Bone marrow smear:
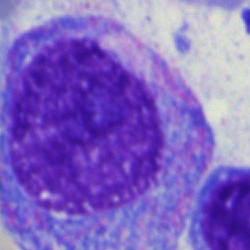
Morphology — promyelocyte.